Bone marrow smear: 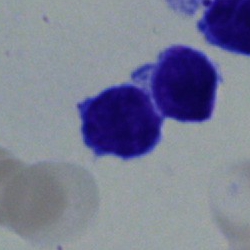
Classification: lymphocyte.